Brightfield microscopy, 40× oil immersion; May-Grünwald-Giemsa/Pappenheim stain; bone marrow smear
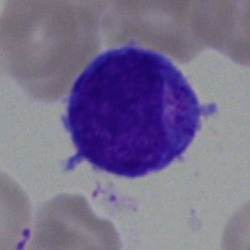
Q: What is shown here?
A: Lymphocyte.